Bone marrow aspirate smear: 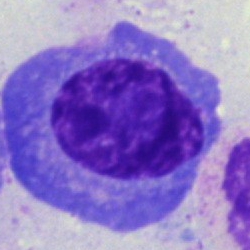

Impression → plasmacyte.